Bone marrow aspirate smear
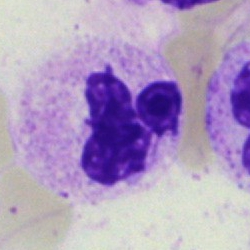 Q: What is shown here?
A: A segmented neutrophil.